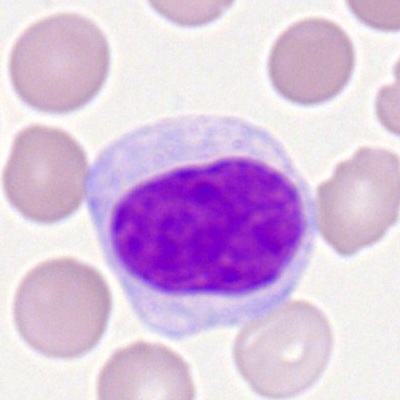

Q: What is shown here?
A: It is a lymphocyte.